Single-cell crop. May-Grünwald-Giemsa stain. Bone marrow smear.
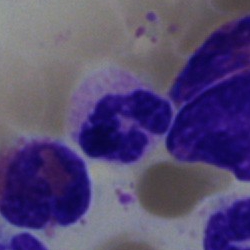
Neutrophil (segmented).